Bone marrow smear — 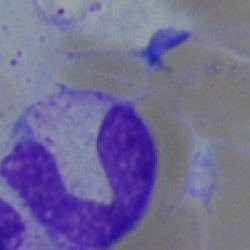 A segmented neutrophil.